Bone marrow smear.
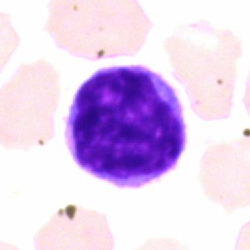Q: What is the morphological classification of this cell?
A: Lymphocyte.